Bone marrow aspirate smear · field centered on one cell
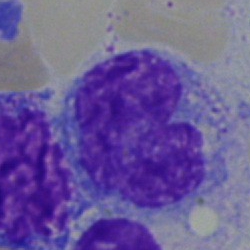 Morphological class: monocyte.